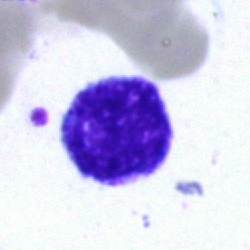Specimen: bone marrow aspirate smear.
Cell: lymphocyte.
Lineage: lymphoid.